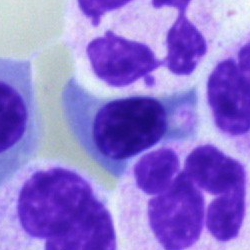
A normoblast on a bone marrow smear.